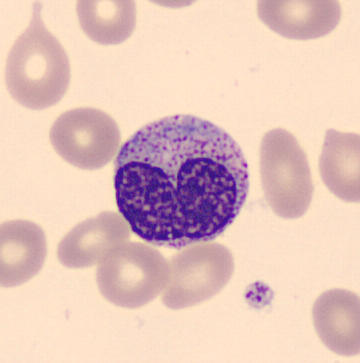

Peripheral blood film. Cell type = metamyelocyte.